Peripheral blood film · cell of interest centered in the field
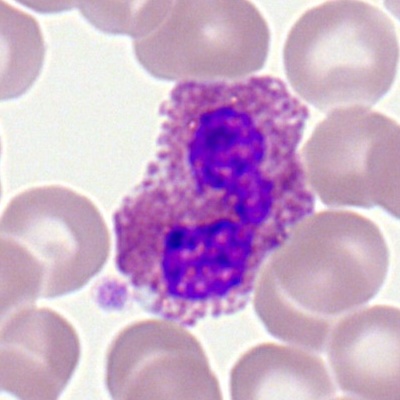Impression → eosinophilic granulocyte.